Single-cell crop. Bone marrow aspirate smear — 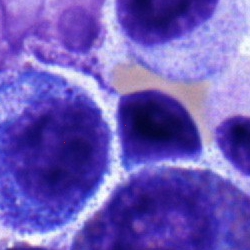 Cell: myelocyte.